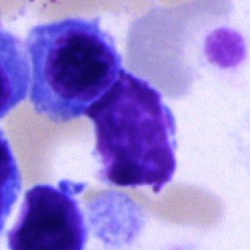 Specimen: bone marrow aspirate smear.
Cell: artefact.